Bone marrow aspirate smear. 250×250 — 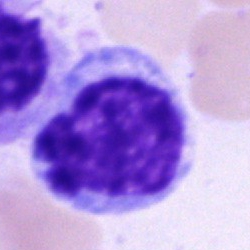Q: What cell is this?
A: It is a blast cell.